Bone marrow aspirate smear:
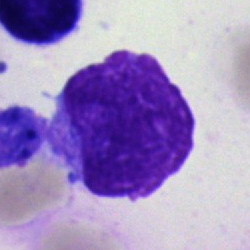Specimen: bone marrow smear.
Morphological class: artifact.